May-Grünwald-Giemsa stain · bone marrow smear
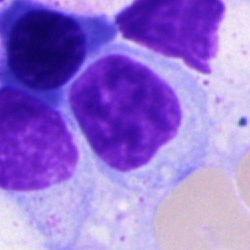 Showing a lymphocyte.